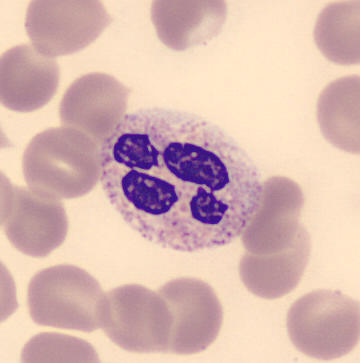A polymorphonuclear neutrophil. Image: Peripheral blood film.